Peripheral blood film.
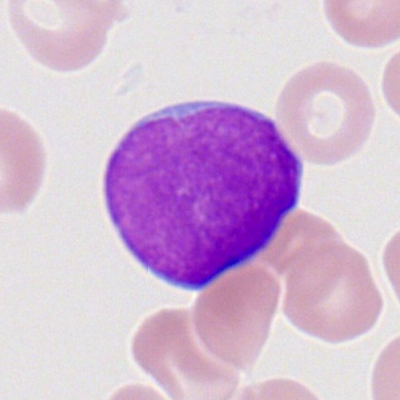Q: What is the morphological classification of this cell?
A: Myeloid blast.